May-Grünwald-Giemsa stain · bone marrow aspirate smear: 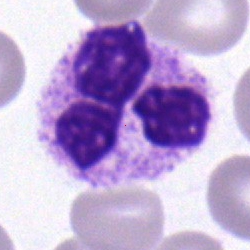
Morphology → polymorphonuclear neutrophil.